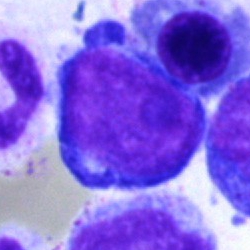Morphology consistent with a pronormoblast.